Bone marrow smear.
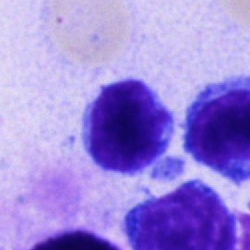
{"cell_type": "lymphocyte", "lineage": "lymphoid"}